Field centered on one cell. May-Grünwald-Giemsa stain. Bone marrow smear — 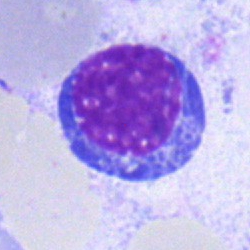

Showing an eosinophil.